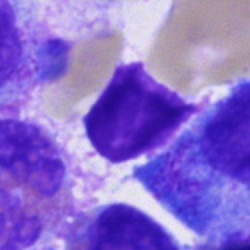Specimen: bone marrow aspirate smear.
Classification: unidentifiable cell.